Single-cell crop; bone marrow smear: 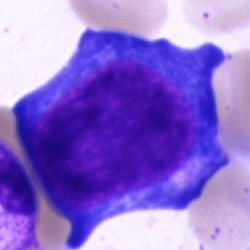Q: What is the morphological classification of this cell?
A: A proerythroblast.